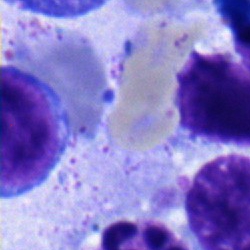 Classification: lymphocyte.